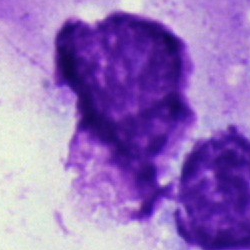Bone marrow aspirate smear, cell at the center — artifact.